Brightfield microscopy, 40× oil immersion · May-Grünwald-Giemsa stain · bone marrow smear
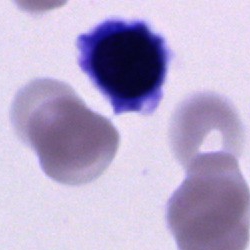

Classification = unidentifiable cell.